M8 digital microscope (Precipoint), 100× oil immersion. Peripheral blood smear:
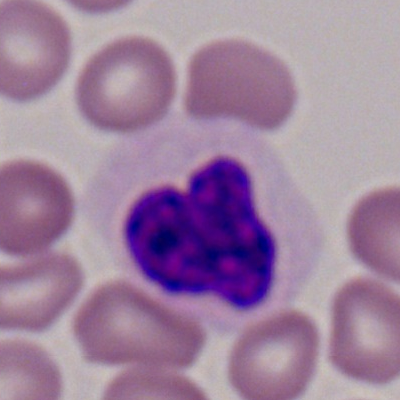 Specimen: peripheral blood smear.
Morphological class: neutrophil (segmented).
Lineage: myeloid.